Bone marrow smear:
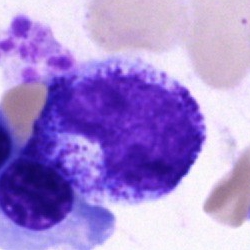
Cell type — promyelocyte.